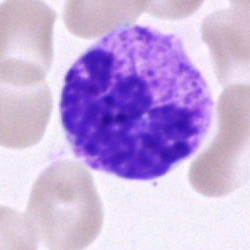 Classification = neutrophil (segmented).